Bone marrow smear.
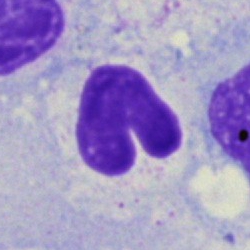 Classification = neutrophil (band).